Field centered on one cell; bone marrow smear; image size 250×250 — 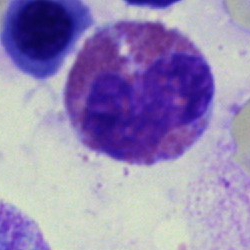
Showing an eosinophil.